Bone marrow aspirate smear
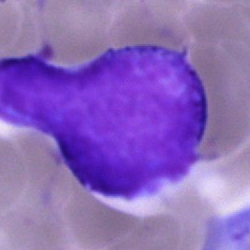
This is a blast.